250×250; bone marrow smear.
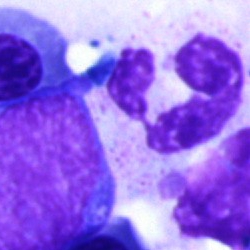

Morphological class = segmented neutrophil.